Bone marrow aspirate smear · brightfield, 40× oil-immersion objective: 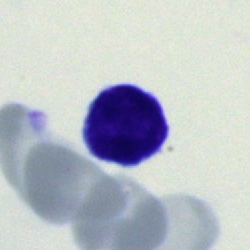

Impression — lymphocyte.